Brightfield microscopy, 40× oil immersion; bone marrow aspirate smear.
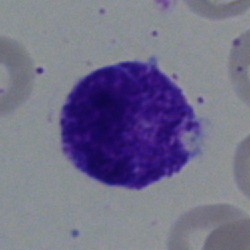{"cell_type": "myelocyte", "lineage": "myeloid"}